Bone marrow smear:
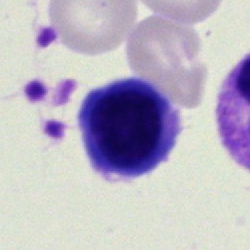Morphology → lymphocyte.